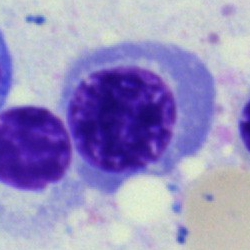 Showing a normoblast.